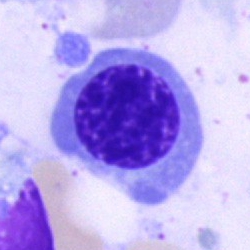 Classification = nucleated red blood cell.